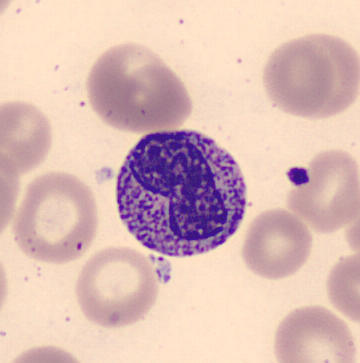Specimen: peripheral blood film.
Classification: metamyelocyte.